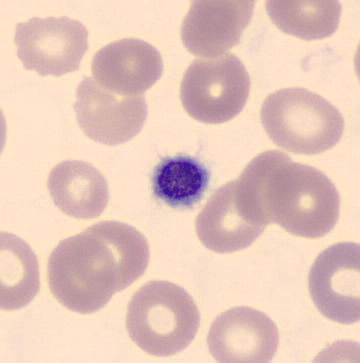Morphological class: platelet (thrombocyte).